May-Grünwald-Giemsa/Pappenheim stain; bone marrow smear: 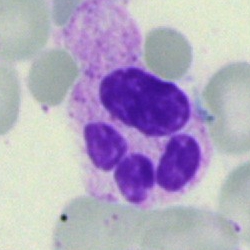
Impression → polymorphonuclear neutrophil.